Bone marrow aspirate smear: 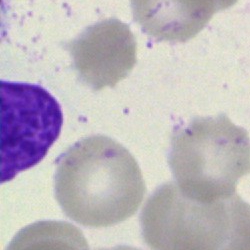

The cell shown is an artefact.